Bone marrow smear: 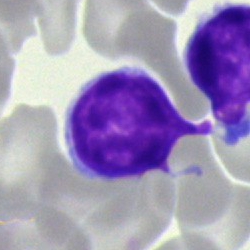Q: Identify the cell.
A: This is a lymphocyte.